Brightfield, 40× oil-immersion objective. Bone marrow smear. 250 by 250 pixels:
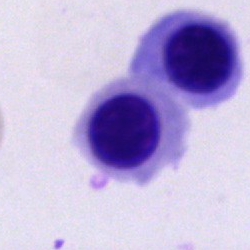

Impression — erythroblast.